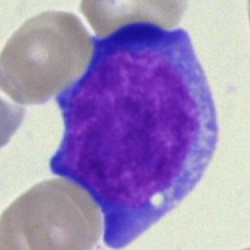 Q: Which cell type is shown here?
A: It is a pronormoblast.